Bone marrow smear. Brightfield, 40× oil-immersion objective.
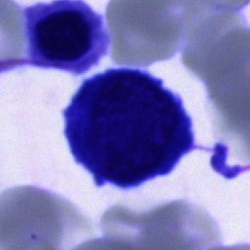Q: What is the morphological classification of this cell?
A: Normoblast.